Peripheral blood smear: 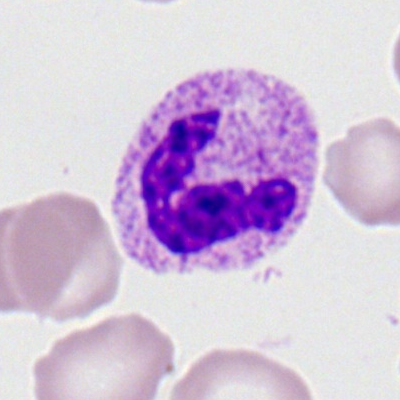
Specimen: peripheral blood film.
Classification: polymorphonuclear neutrophil.
Lineage: myeloid.